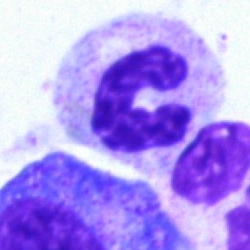 {"cell_type": "segmented neutrophil", "lineage": "myeloid"}